MGG-stained. Bone marrow smear:
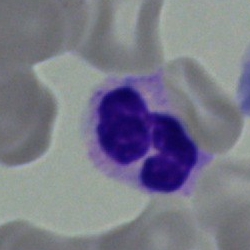
Q: What cell is this?
A: This is a polymorphonuclear neutrophil.